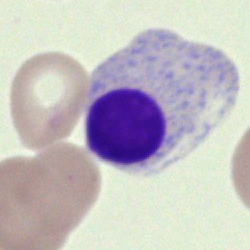

Q: What type of cell is this?
A: This is a normoblast.